Bone marrow smear — 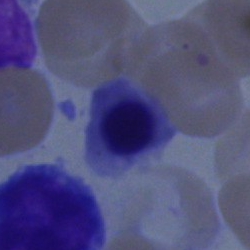Morphology → nucleated red cell.